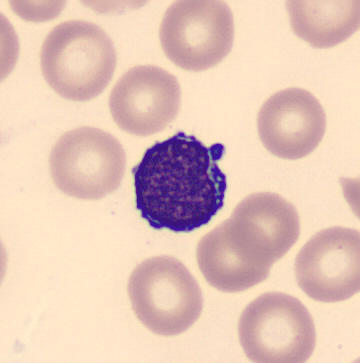 Cell at the center identified as a lymphocyte.
Preparation: Peripheral blood film. Cell of interest centered in the field. 360 by 363 pixels.